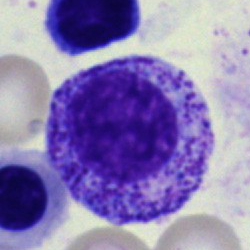 The cell is myelocyte.